Bone marrow smear.
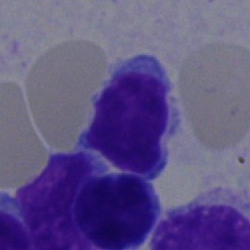The cell shown is a lymphocyte.